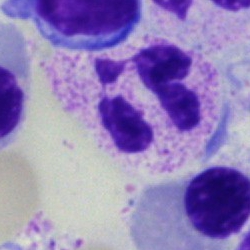A neutrophil (segmented).